Bone marrow smear:
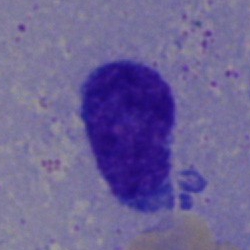

Specimen: bone marrow smear.
Cell: lymphocyte.
Lineage: lymphoid.